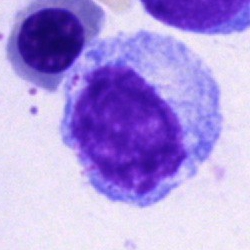A promyelocyte.